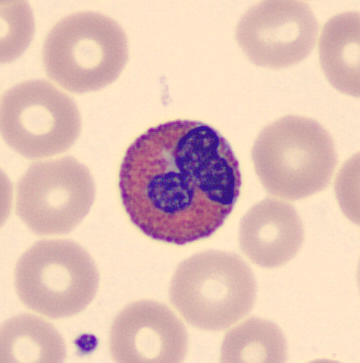
Peripheral blood film, cell at the center — eosinophilic granulocyte.